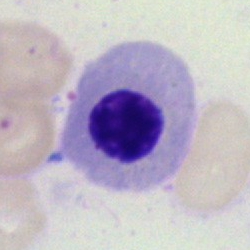
Cell type: erythroblast.